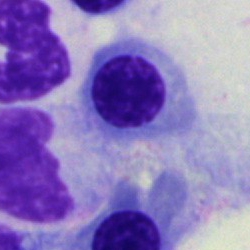 Q: What is shown here?
A: A nucleated red blood cell.